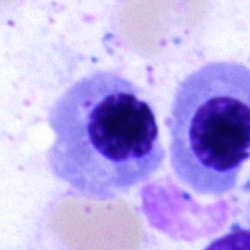 Single-cell crop from a bone marrow smear: erythroblast.